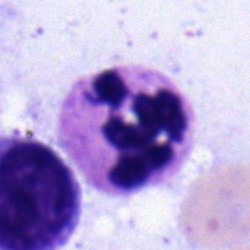
Morphology consistent with a segmented neutrophil.